Bone marrow aspirate smear; cropped around one cell
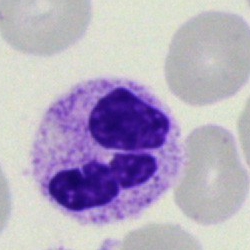
The morphological class is polymorphonuclear neutrophil.